May-Grünwald-Giemsa stain; bone marrow aspirate smear:
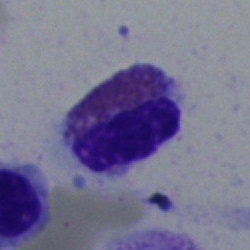
This is an eosinophil.